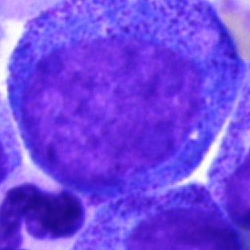

Bone marrow aspirate smear, cell at the center — promyelocyte.